Bone marrow aspirate smear
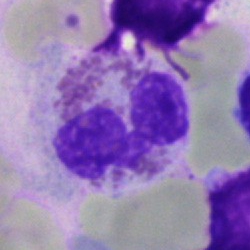 {"cell_type": "eosinophil"}